Bone marrow smear. 40× oil immersion. 250 by 250 pixels — 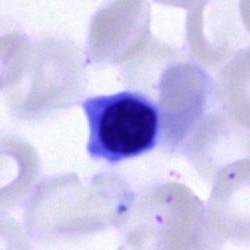

Morphology — normoblast.